Single-cell crop · bone marrow aspirate smear: 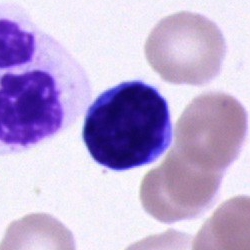
This is a lymphocyte.